May-Grünwald-Giemsa stain · bone marrow aspirate smear · 250×250
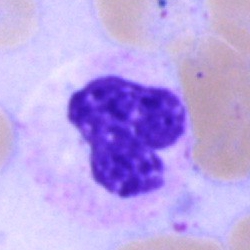

Q: What cell is this?
A: It is a segmented neutrophil.